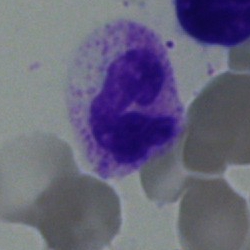

Stab cell.